Bone marrow aspirate smear:
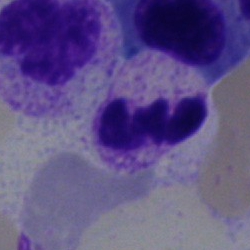
Cell type — neutrophil (segmented).